Cropped around one cell · 40× oil immersion · bone marrow aspirate smear
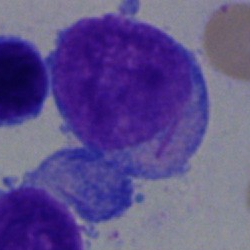 The morphological class is blast.